Bone marrow aspirate smear. 40× oil immersion
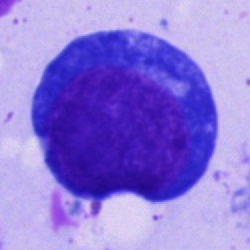 Showing a proerythroblast.